Bone marrow aspirate smear
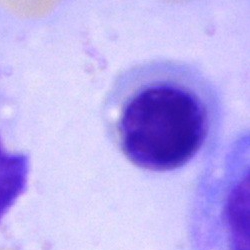
Cell = erythroblast.